Bone marrow smear.
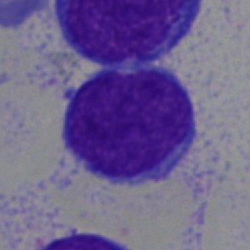Impression — lymphocyte.